Bone marrow smear — 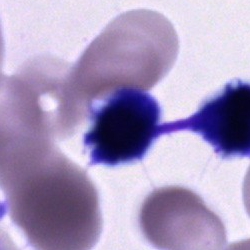 Unidentifiable cell.